Bone marrow aspirate smear: 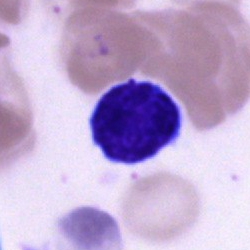 This is a lymphocyte.